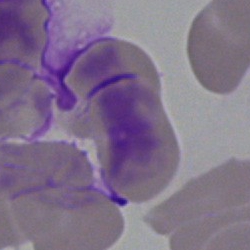Specimen: bone marrow aspirate smear.
Classification: artefact.